Bone marrow aspirate smear — 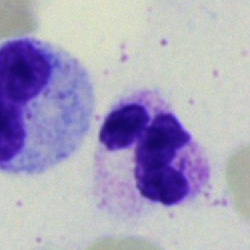
Q: Identify the cell.
A: A neutrophil (segmented).